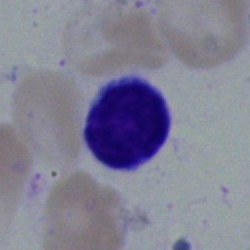
Classification — lymphocyte.